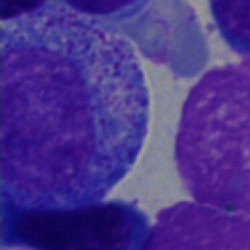 Bone marrow smear showing a progranulocyte.